250×250; bone marrow smear.
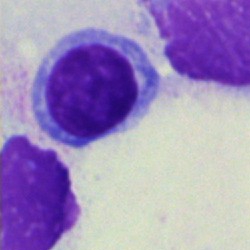 Morphological class — lymphocyte.